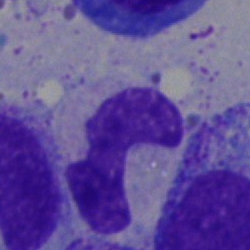Morphological class: stab cell.